Bone marrow smear
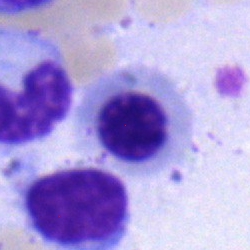Impression → nucleated red blood cell.